Bone marrow smear; cropped around one cell; 250×250 px — 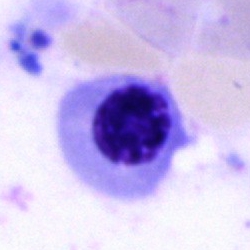
Cell at the center identified as a normoblast.